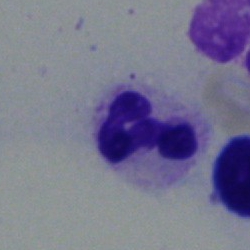Single-cell crop from a bone marrow smear: segmented neutrophil.